Bone marrow aspirate smear; May-Grünwald-Giemsa stain:
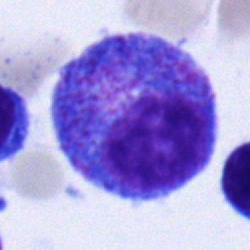 Morphological class — promyelocyte.